Pappenheim-stained · bone marrow aspirate smear: 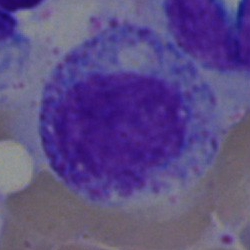

The classification is promyelocyte.